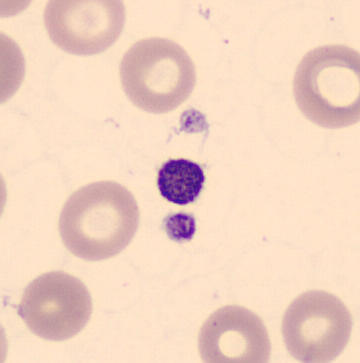
Specimen: peripheral blood smear.
Cell type: platelet. Acquisition: May-Grünwald-Giemsa-stained. Image size 360×363.